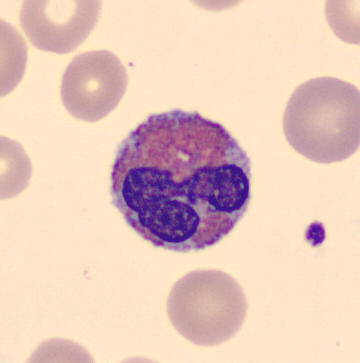 This is an eosinophilic granulocyte.
Peripheral blood film.